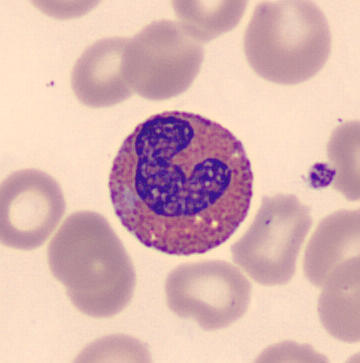

Acquisition: CellaVision DM96 · peripheral blood smear.
Impression → eosinophilic granulocyte.